Bone marrow aspirate smear — 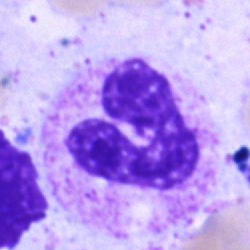 Morphological class = band neutrophil.